Bone marrow smear; 40× objective, oil immersion; image size 250×250.
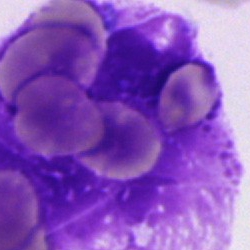 This is an artefact.